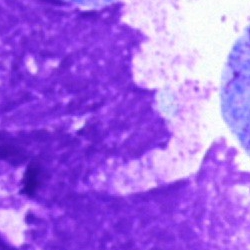
Impression — artefact.